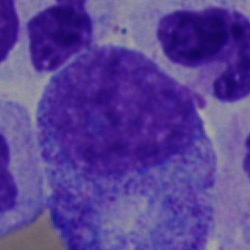 Q: What cell is this?
A: Promyelocyte.